Bone marrow aspirate smear.
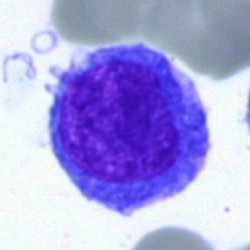

A blast.